Bone marrow smear.
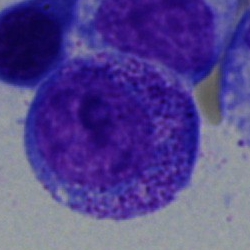
Myelocyte.